Cell of interest centered in the field · Romanowsky stain · peripheral blood smear — 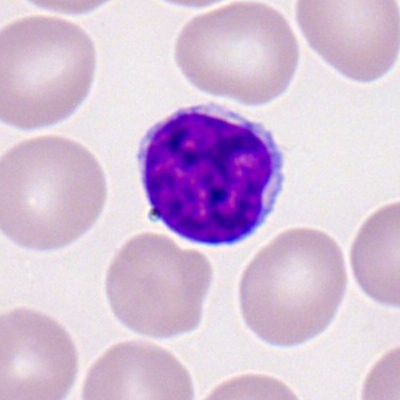 Specimen: peripheral blood smear.
Classification: typical lymphocyte.
Lineage: lymphoid.